Bone marrow smear:
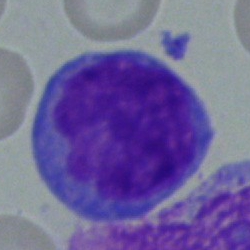

Specimen: bone marrow aspirate smear.
Cell type: blast cell.